Bone marrow aspirate smear
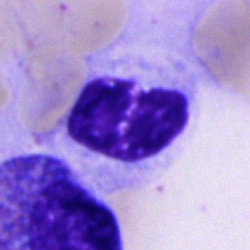 Classification = unidentifiable cell.